Peripheral blood smear.
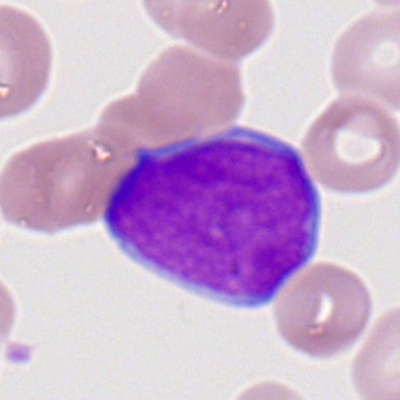
Specimen: peripheral blood smear.
Morphological class: myeloblast.
Lineage: myeloid.